Bone marrow smear
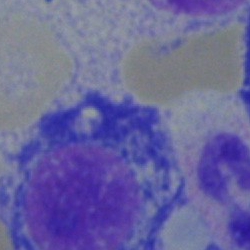

The cell is plasmacyte.